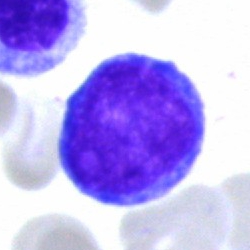The cell shown is a blast.